Bone marrow smear
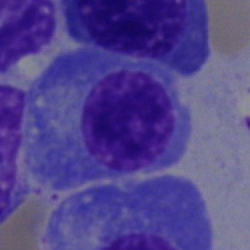Showing a plasmacyte.